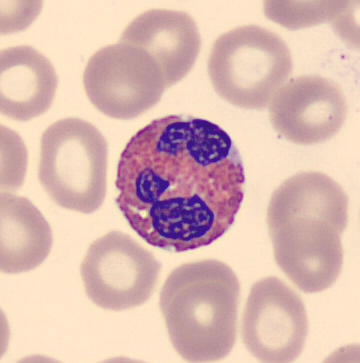

Impression — eosinophilic granulocyte. Peripheral blood smear.